Bone marrow smear; 250×250; single-cell crop.
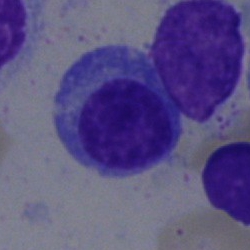

A plasma cell.